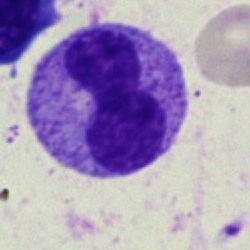 Q: What type of cell is this?
A: This is a band-form neutrophil.